Brightfield microscopy, 40× oil immersion. Pappenheim-stained. Bone marrow aspirate smear.
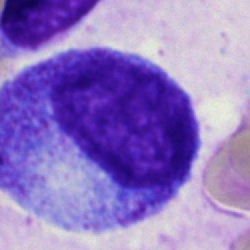 Morphology consistent with a promyelocyte.